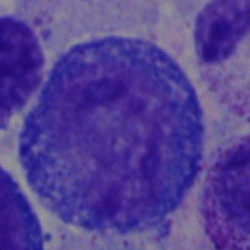
The classification is promyelocyte.